Bone marrow smear: 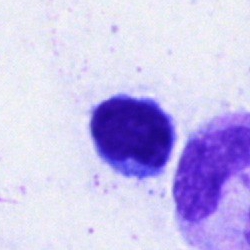

Cell at the center identified as a lymphocyte.